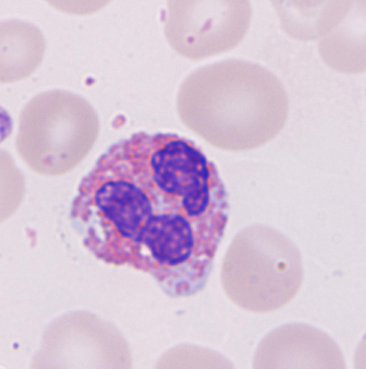 Classification — eosinophil.